Bone marrow aspirate smear · MGG-stained: 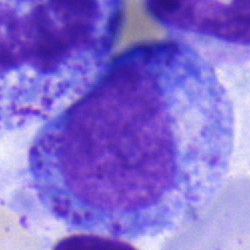

Cell at the center identified as a progranulocyte.